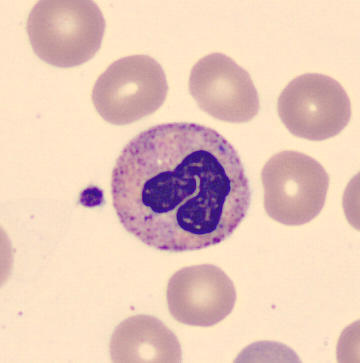 Impression → band neutrophil.